Bone marrow aspirate smear. 250×250. Brightfield microscopy, 40× oil immersion:
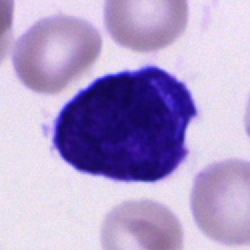
Morphology → unidentifiable cell.